Peripheral blood film.
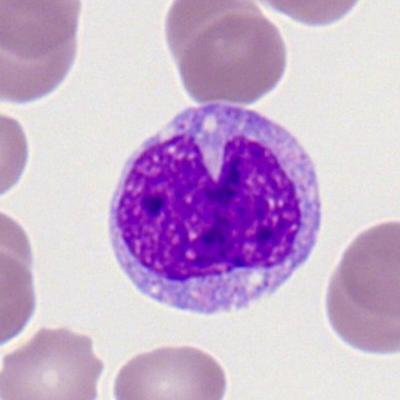

Morphology → monocyte.